Brightfield, 100× oil-immersion objective. Peripheral blood film:
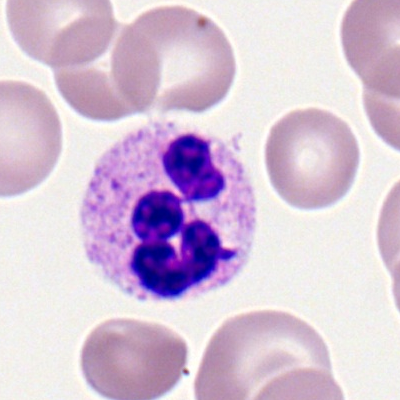The cell shown is a segmented neutrophil.